Bone marrow smear:
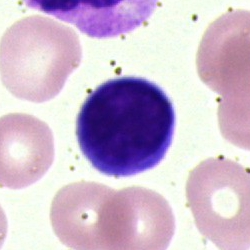
{"cell_type": "lymphocyte"}